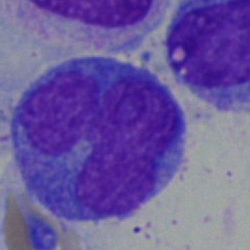
Morphology → monocyte.